Bone marrow aspirate smear
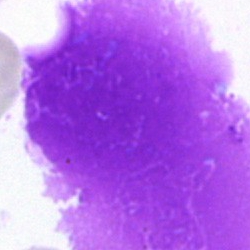
Impression → artefact.